Bone marrow aspirate smear · 250 by 250 pixels
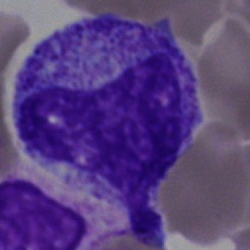

Impression — progranulocyte.